Bone marrow smear: 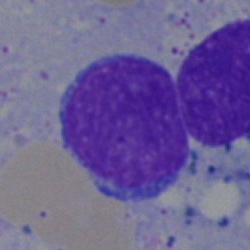 Q: What is shown here?
A: This is a lymphocyte.